Bone marrow aspirate smear. 250×250. Cropped around one cell:
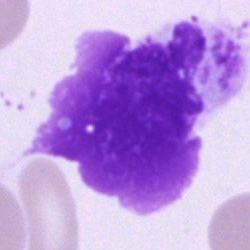An artifact.